250 by 250 pixels; 40× objective, oil immersion; bone marrow aspirate smear.
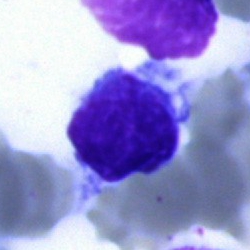Impression — lymphocyte.